Brightfield microscopy, 40× oil immersion · bone marrow smear — 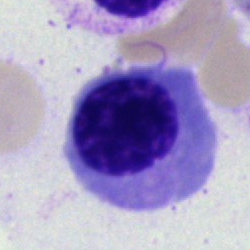

Specimen: bone marrow aspirate smear.
Cell: nucleated red cell.